Romanowsky-stained · 400 by 400 pixels · peripheral blood smear.
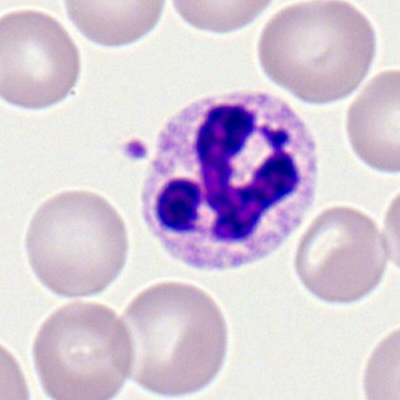
Cell — neutrophil (segmented).